Bone marrow smear. Image size 250×250. Pappenheim-stained.
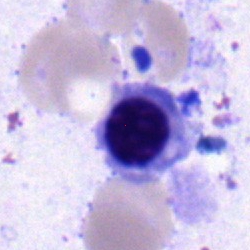Q: What type of cell is this?
A: It is an erythroblast.